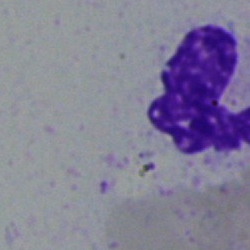
A neutrophil (segmented).